Bone marrow smear: 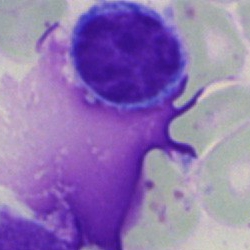
This is a lymphocyte.